Bone marrow aspirate smear
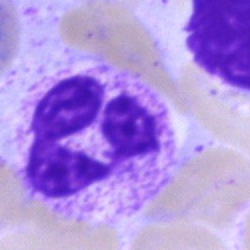
Impression → neutrophil (segmented).